Bone marrow aspirate smear; single-cell crop:
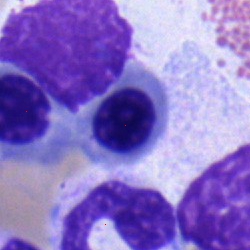

Morphology → erythroblast.